Bone marrow smear: 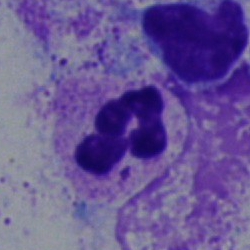

The cell shown is a polymorphonuclear neutrophil.